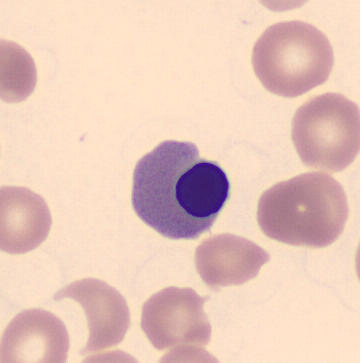
Peripheral blood smear showing a normoblast.